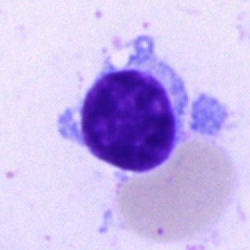Showing a lymphocyte.